Bone marrow aspirate smear — 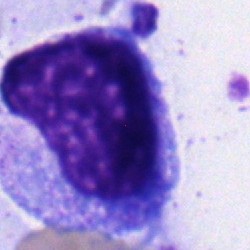
Q: What cell is this?
A: This is a myelocyte.